Bone marrow smear
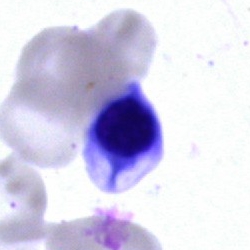 The cell type is normoblast.